Bone marrow aspirate smear — 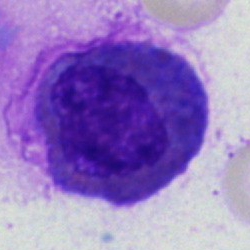

Eosinophil.